Bone marrow aspirate smear · 250 by 250 pixels.
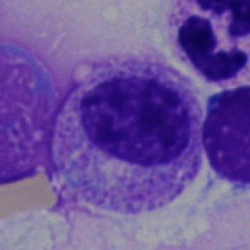 Q: What is shown here?
A: Myelocyte.